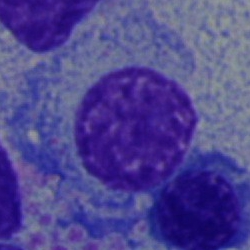

Single-cell crop from a bone marrow smear: plasmacyte.